40× objective, oil immersion. Bone marrow aspirate smear
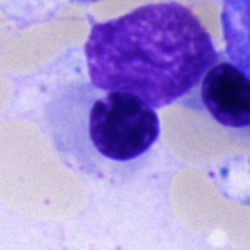 Erythroblast.